Bone marrow smear:
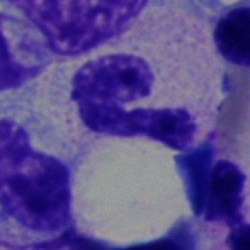
Morphology consistent with a segmented neutrophil.